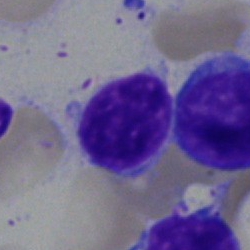

Specimen: bone marrow smear.
Classification: lymphocyte.